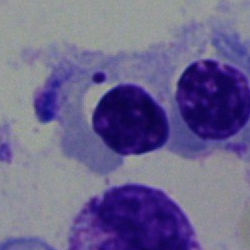 A nucleated red cell on a bone marrow smear.